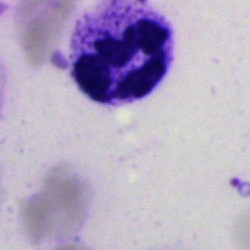
Specimen: bone marrow smear.
Classification: segmented neutrophil.
Lineage: myeloid.